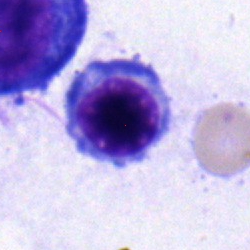 Q: What cell is this?
A: This is a nucleated red blood cell.